Bone marrow aspirate smear. MGG-stained. 250 by 250 pixels
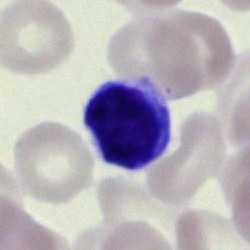

The classification is lymphocyte.